Bone marrow smear
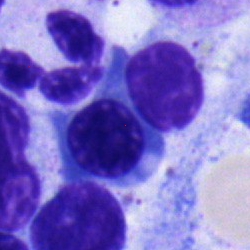Morphology consistent with a nucleated red blood cell.